Peripheral blood smear — 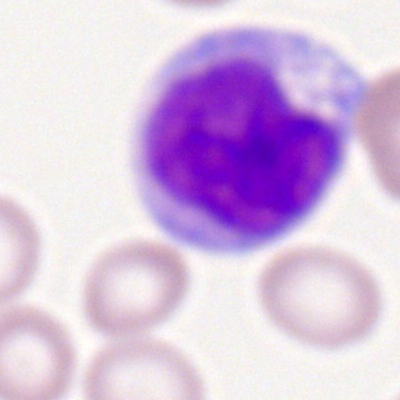 Q: Identify the cell.
A: A monocyte.